250 by 250 pixels · bone marrow aspirate smear: 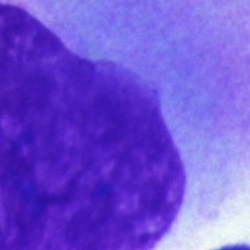The morphological class is artefact.